Peripheral blood smear — 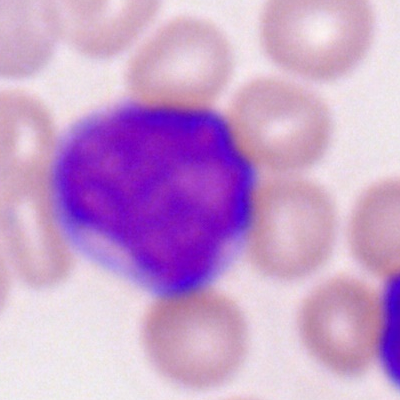
Showing a myeloid blast.